Bone marrow smear — 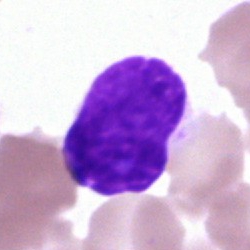Morphology — artifact.